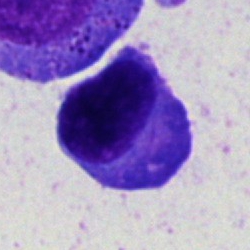 Morphological class: plasma cell.